Single-cell crop; bone marrow smear: 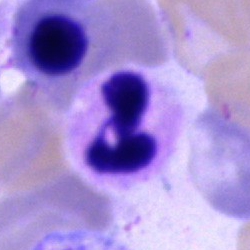

Impression — polymorphonuclear neutrophil.